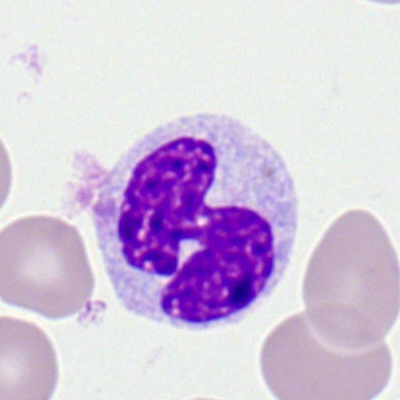 Cell = monocyte.